Bone marrow aspirate smear:
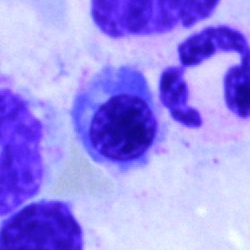

Showing a nucleated red cell.